Bone marrow aspirate smear: 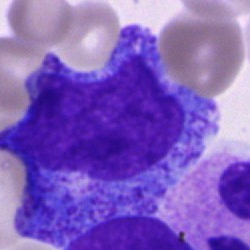 Progranulocyte.